Bone marrow smear: 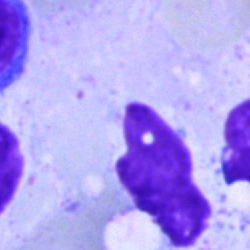 Cell = artefact.